Bone marrow aspirate smear: 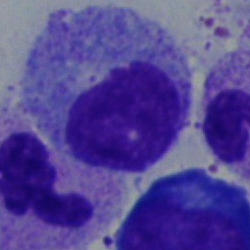 Cell at the center identified as a myelocyte.